Bone marrow smear; image size 250×250 — 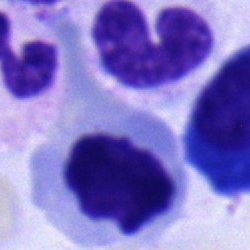

Q: What cell is this?
A: Plasmacyte.